Bone marrow smear:
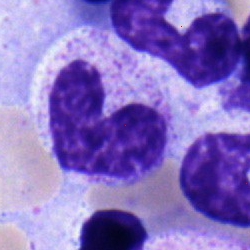

Specimen: bone marrow aspirate smear.
Cell type: band neutrophil.
Lineage: myeloid.